Bone marrow aspirate smear: 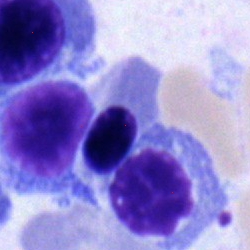The cell type is erythroblast.